Bone marrow smear. 250×250 px
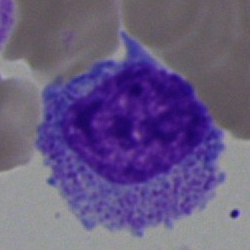Morphological class — neutrophil (band).